Peripheral blood smear
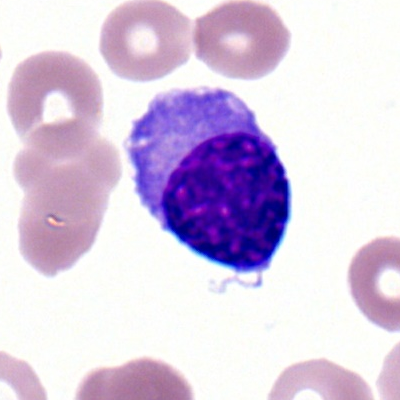
Q: What is shown here?
A: Lymphocyte.